Bone marrow aspirate smear — 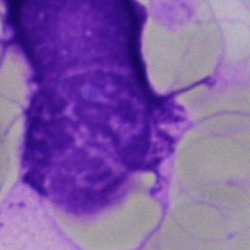
{"cell_type": "artefact"}